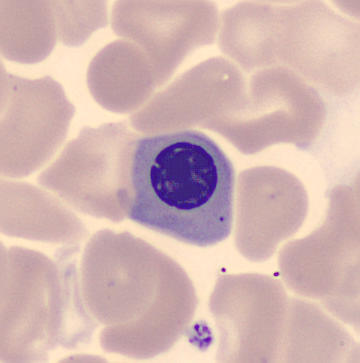
Erythroblast.

Preparation: Automated cell imaging (CellaVision DM96). Peripheral blood film.